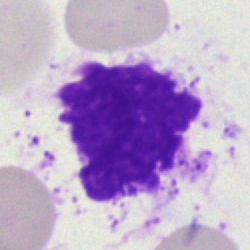Cell type — artefact.